Bone marrow smear — 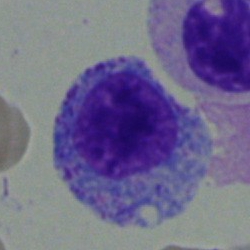Q: What is shown here?
A: Myelocyte.